Bone marrow aspirate smear: 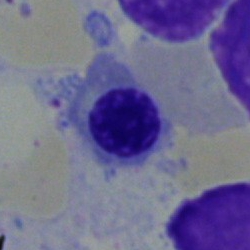
Cell at the center identified as an erythroblast.